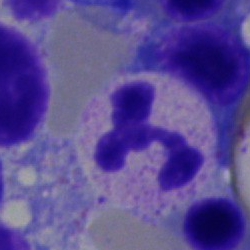 Segmented neutrophil.